Bone marrow smear
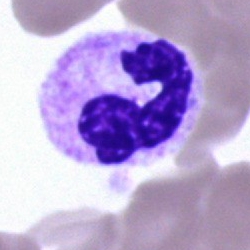

A neutrophil (segmented).